Bone marrow smear — 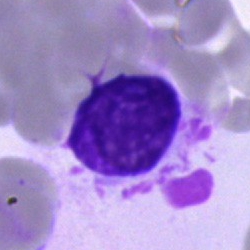

Morphology — unidentifiable cell.